Brightfield, 40× oil-immersion objective; bone marrow aspirate smear — 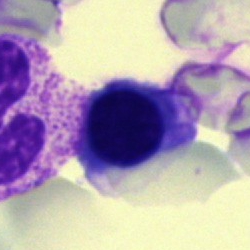

The cell shown is a normoblast.